Field centered on one cell; Romanowsky-stained; peripheral blood film: 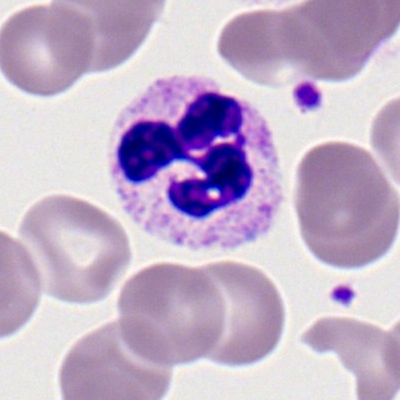 Specimen: peripheral blood smear.
Cell type: polymorphonuclear neutrophil.